Peripheral blood film · cell of interest centered in the field · May-Grünwald-Giemsa-stained.
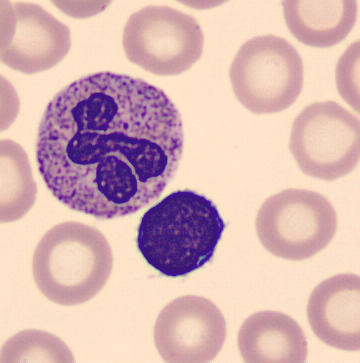Morphology consistent with a lymphocyte.